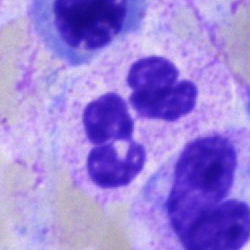
Morphology consistent with a neutrophil (segmented).